Bone marrow aspirate smear · May-Grünwald-Giemsa/Pappenheim stain.
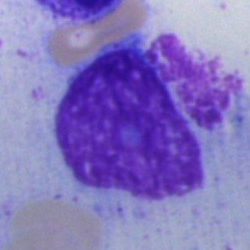 The morphological class is artifact.